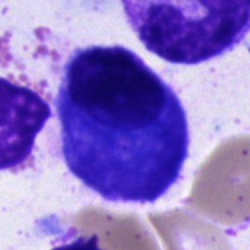 Plasmacyte.